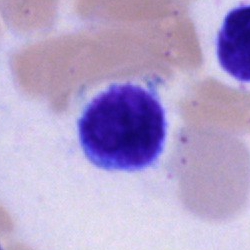
Q: What is the morphological classification of this cell?
A: A lymphocyte.